250 by 250 pixels; bone marrow aspirate smear
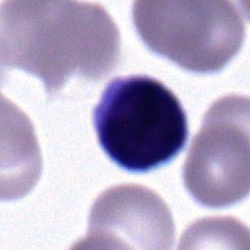

A lymphocyte.